Bone marrow aspirate smear:
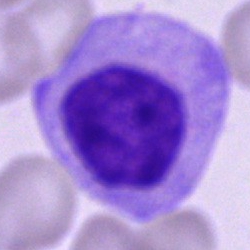
Metamyelocyte.